Cropped around one cell · 250×250 · bone marrow smear — 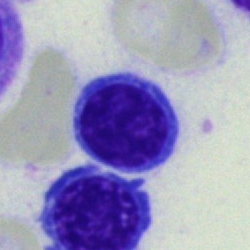Showing a lymphocyte.